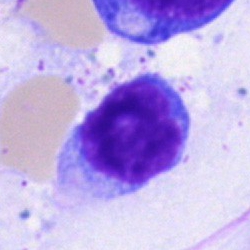
The cell shown is a lymphocyte.